Image size 250×250; bone marrow smear; cell of interest centered in the field
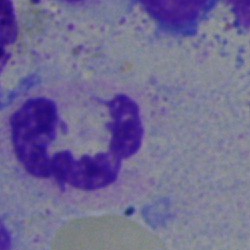A segmented neutrophil.